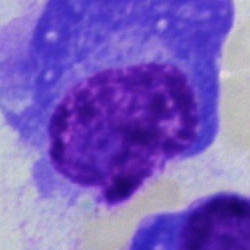
Morphology — plasmacyte.